250×250 px; cell of interest centered in the field; bone marrow aspirate smear:
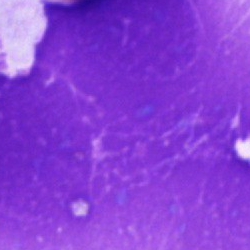
Cell type: artefact.